CellaVision DM96 digital cell image. MGG-stained. Peripheral blood smear:
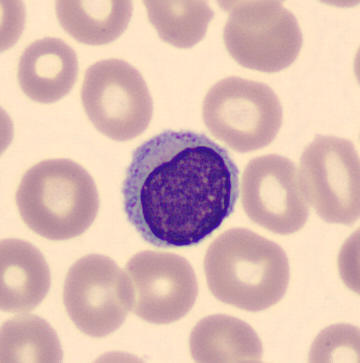The morphological class is lymphocyte.